Peripheral blood film — 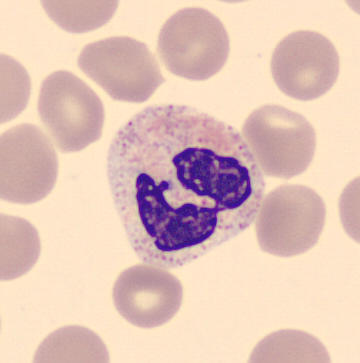

Cell: polymorphonuclear neutrophil.